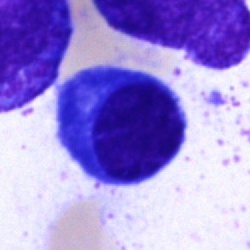 Q: What cell is this?
A: Lymphocyte.